Brightfield, 40× oil-immersion objective. Bone marrow aspirate smear — 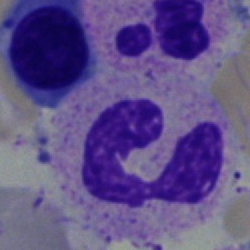 Classification: neutrophil (segmented).